Image size 250×250 · bone marrow aspirate smear: 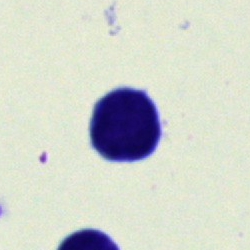 Cell = lymphocyte.